Brightfield microscopy, 40× oil immersion · bone marrow aspirate smear:
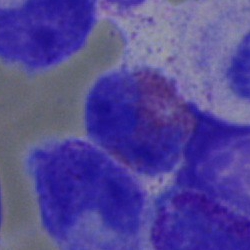

Specimen: bone marrow aspirate smear.
Morphological class: eosinophil.
Lineage: myeloid.